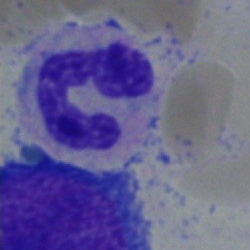 Morphological class = neutrophil (segmented).